Cell of interest centered in the field; bone marrow smear: 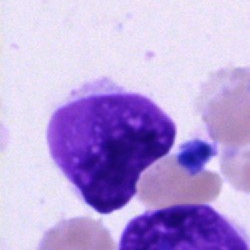
Q: What is shown here?
A: An artifact.